Brightfield, 40× oil-immersion objective. Bone marrow aspirate smear. Field centered on one cell: 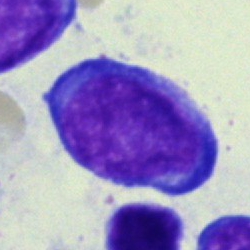
Cell at the center identified as a proerythroblast.